Bone marrow smear; May-Grünwald-Giemsa stain: 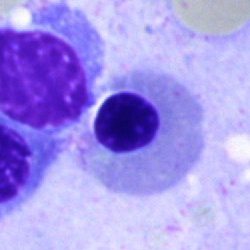 Morphological class — nucleated red cell.